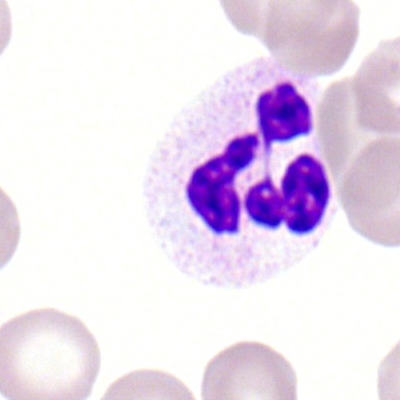 Q: Identify the cell.
A: A polymorphonuclear neutrophil.